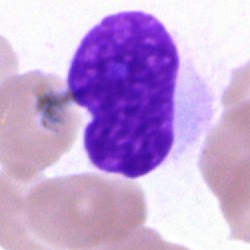 Impression → artefact.